Peripheral blood film:
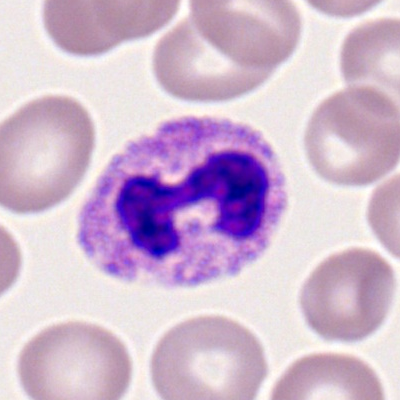
A neutrophil (segmented).